May-Grünwald-Giemsa/Pappenheim stain; bone marrow smear
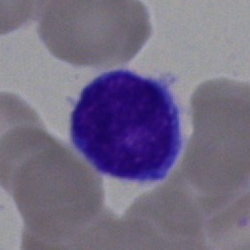{"cell_type": "lymphocyte", "lineage": "lymphoid"}